100× objective, oil immersion; peripheral blood film — 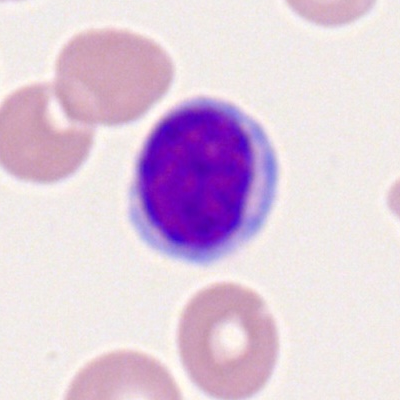Classification — lymphocyte.